250×250 · bone marrow aspirate smear:
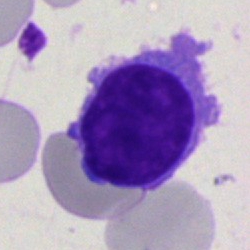
Impression → lymphocyte.